Bone marrow aspirate smear:
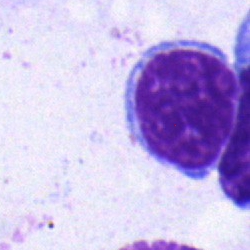 Specimen: bone marrow aspirate smear.
Morphological class: lymphocyte.